Cell of interest centered in the field · brightfield, 40× oil-immersion objective · bone marrow smear — 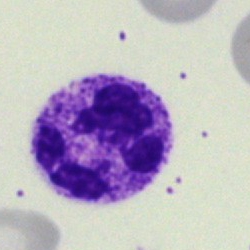Q: Which cell type is shown here?
A: It is a segmented neutrophil.